Bone marrow aspirate smear — 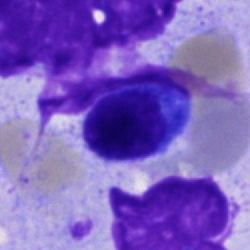
Q: Identify the cell.
A: A lymphocyte.